Cropped around one cell. Bone marrow aspirate smear. 250×250 px
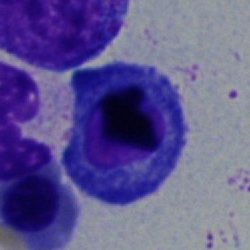This is a plasmacyte.